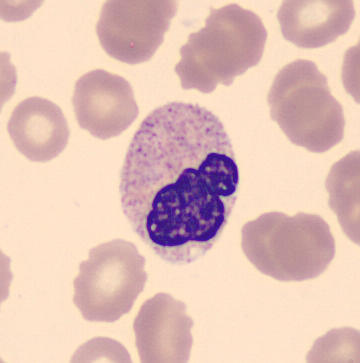
Specimen: peripheral blood film.
Cell: polymorphonuclear neutrophil.